Bone marrow smear. 250 by 250 pixels.
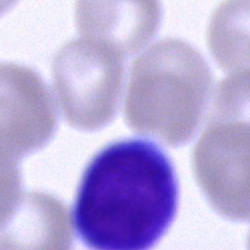

Q: What cell is this?
A: Lymphocyte.